Bone marrow smear: 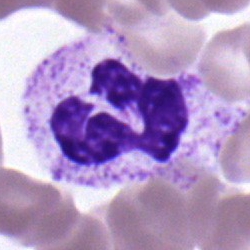
The cell is neutrophil (segmented).